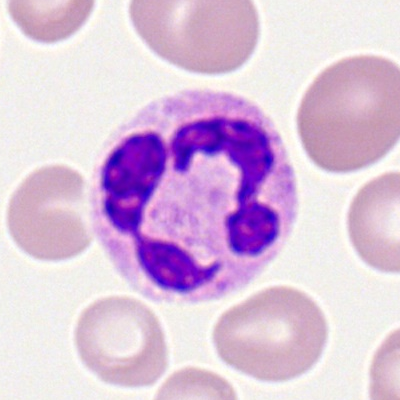Classification — segmented neutrophil.